Bone marrow aspirate smear · cropped around one cell.
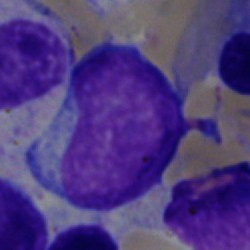 Specimen: bone marrow smear.
Cell type: blast.